Bone marrow aspirate smear. 40× oil immersion: 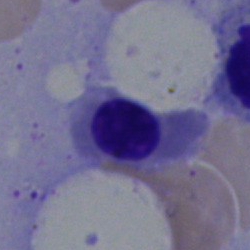

Morphological class = erythroblast.